Bone marrow smear — 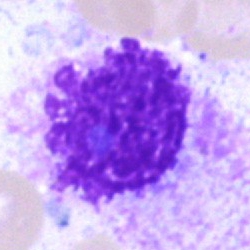

Classification — artefact.